MGG-stained; 250 by 250 pixels; bone marrow aspirate smear.
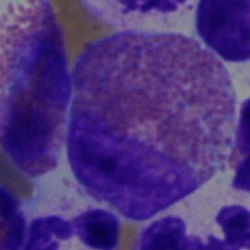

Morphology — eosinophilic granulocyte.